Bone marrow smear
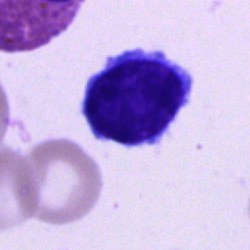

Specimen: bone marrow smear.
Morphological class: lymphocyte.
Lineage: lymphoid.